Bone marrow smear:
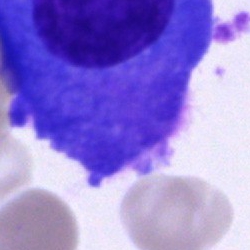
Plasma cell.